Bone marrow aspirate smear; 40× objective, oil immersion
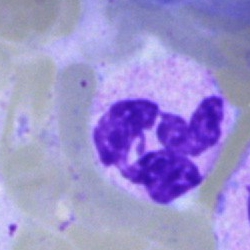
Q: Identify the cell.
A: Polymorphonuclear neutrophil.